Peripheral blood smear — 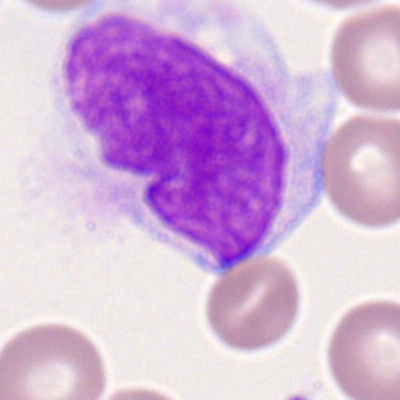
Specimen: peripheral blood smear.
Classification: monocyte.
Lineage: myeloid.